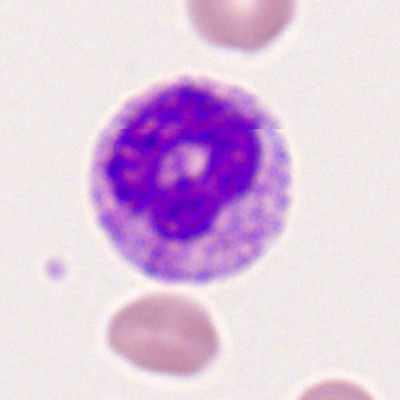

Morphology — neutrophil (band).